Brightfield, 40× oil-immersion objective. Bone marrow smear — 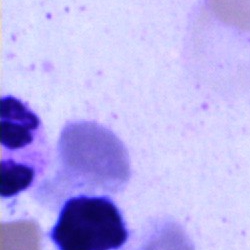Showing an artifact.